Bone marrow smear.
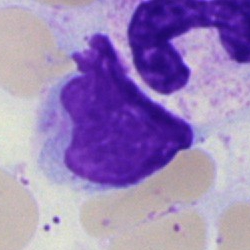 Classification = neutrophil (band).